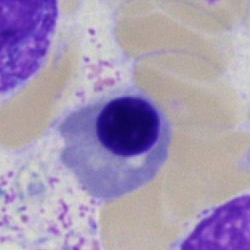 Morphological class: normoblast.